Bone marrow aspirate smear — 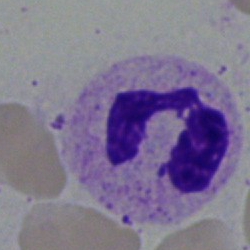

Morphological class — neutrophil (segmented).